Bone marrow smear: 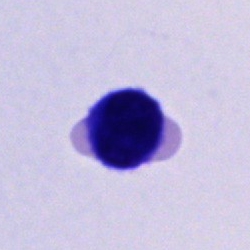 Specimen: bone marrow smear.
Classification: unidentifiable cell.